Cell of interest centered in the field · peripheral blood film — 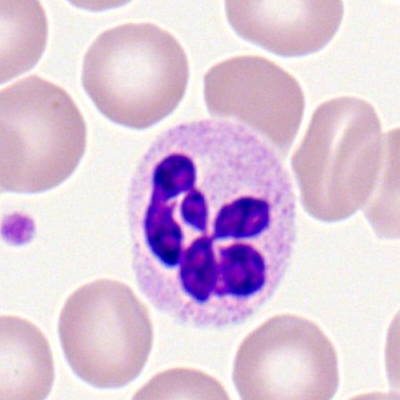
Neutrophil (segmented).